Peripheral blood film — 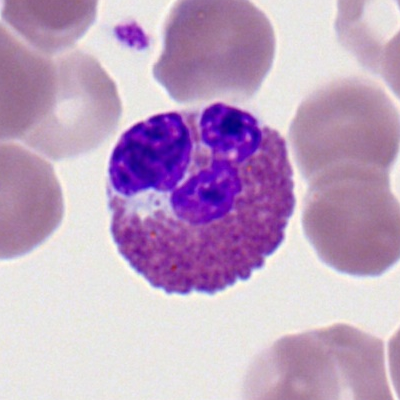Classification = eosinophilic granulocyte.